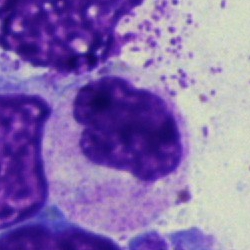 Morphological class — neutrophil (segmented).